Pappenheim-stained. Bone marrow smear:
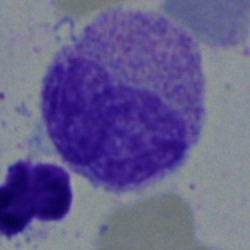 Specimen: bone marrow aspirate smear.
Cell type: myelocyte.